Bone marrow aspirate smear:
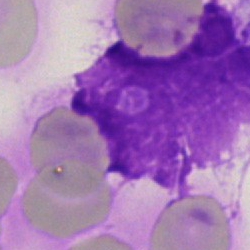Cell: artefact.